Bone marrow smear · cell of interest centered in the field — 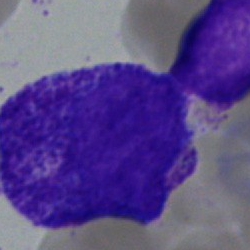Cell type: progranulocyte.